MGG-stained · bone marrow smear.
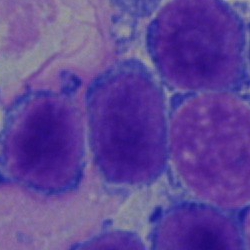
Morphology consistent with a lymphocyte.